Bone marrow aspirate smear; May-Grünwald-Giemsa/Pappenheim stain: 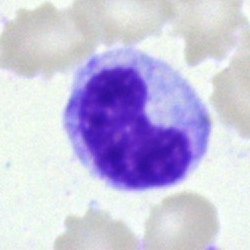

Q: What type of cell is this?
A: It is a metamyelocyte.